Bone marrow smear: 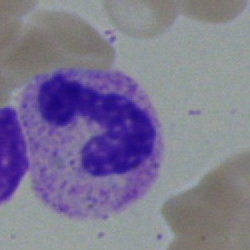

{"cell_type": "band neutrophil"}